Bone marrow smear — 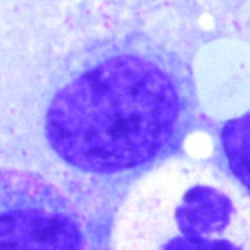Q: What is shown here?
A: It is a lymphocyte.